MGG-stained. Image size 250×250. Bone marrow aspirate smear:
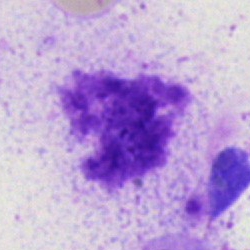

The cell shown is an artifact.